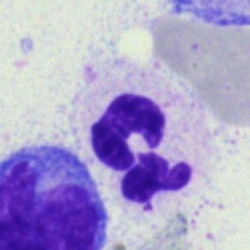
Cell type: neutrophil (segmented).